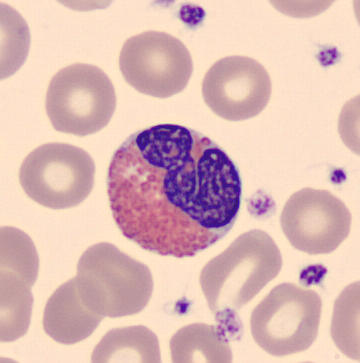
Identified as an eosinophilic granulocyte.